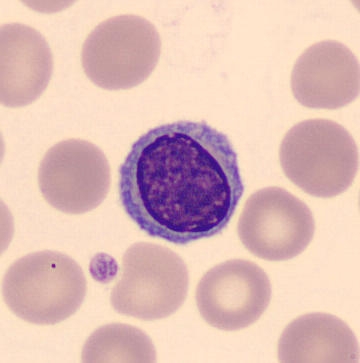 {"cell_type": "lymphocyte", "lineage": "lymphoid"}